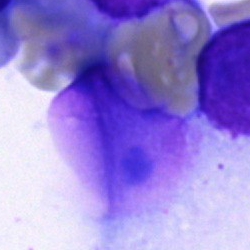

Showing an artefact.